Bone marrow aspirate smear. 250×250 px. Single-cell crop: 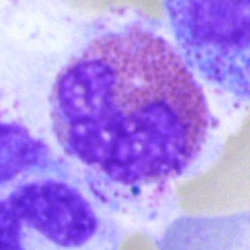

Eosinophilic granulocyte.